Cropped around one cell · bone marrow aspirate smear: 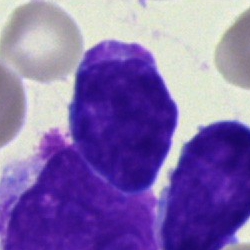
Impression → blast.